Bone marrow aspirate smear; image size 250×250
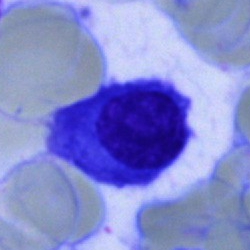
The cell type is plasmacyte.